Image size 360×363 · peripheral blood smear: 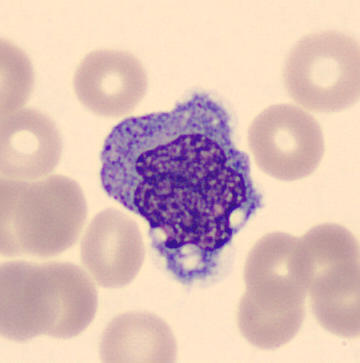The cell shown is a monocyte.